Single-cell crop; bone marrow aspirate smear — 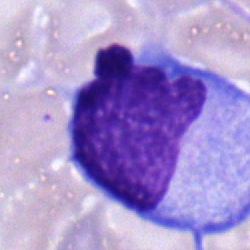

Impression — blast.